Bone marrow aspirate smear: 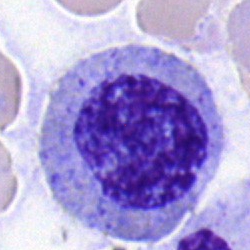

Classification: myelocyte.